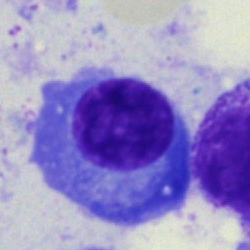
Morphology consistent with a plasma cell.